Bone marrow aspirate smear; May-Grünwald-Giemsa/Pappenheim stain: 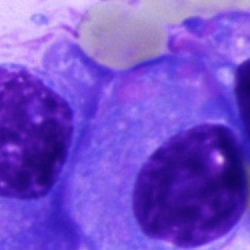 The cell type is plasmacyte.